Field centered on one cell. Bone marrow smear. 250×250
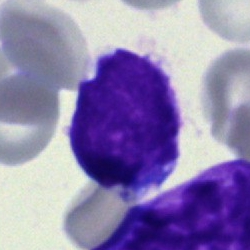
Morphology — blast cell.